Bone marrow aspirate smear. Pappenheim-stained:
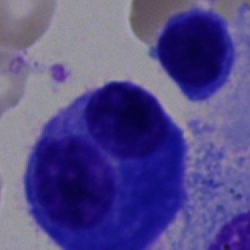

Cell: plasmacyte.